Bone marrow smear:
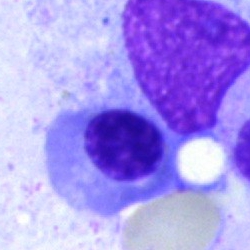This is a nucleated red cell.